Peripheral blood smear. Image size 400×400 — 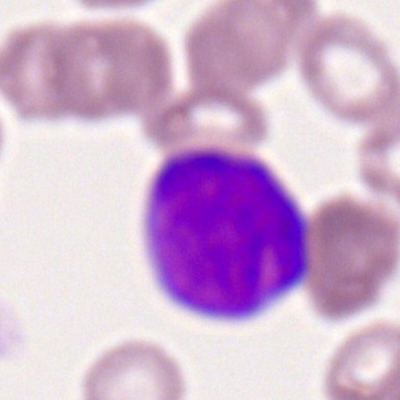This is a myeloblast.